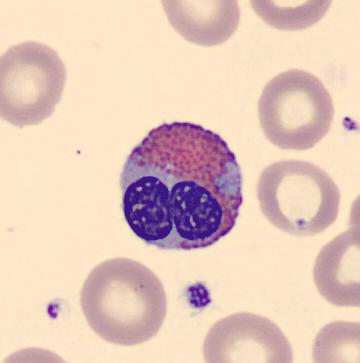
Specimen: peripheral blood film.
Cell: eosinophil.
Lineage: myeloid.